Bone marrow smear — 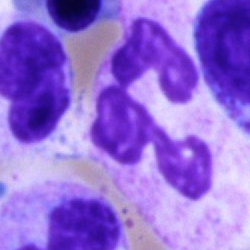

Cell type — segmented neutrophil.